Peripheral blood smear; image size 400×400 — 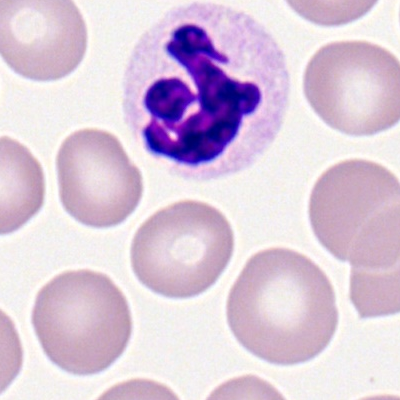
Cell: segmented neutrophil.